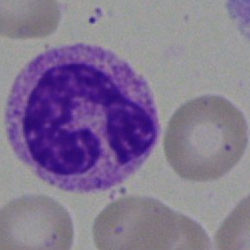Q: What type of cell is this?
A: It is a polymorphonuclear neutrophil.